Single-cell crop; peripheral blood smear; 100× objective, oil immersion: 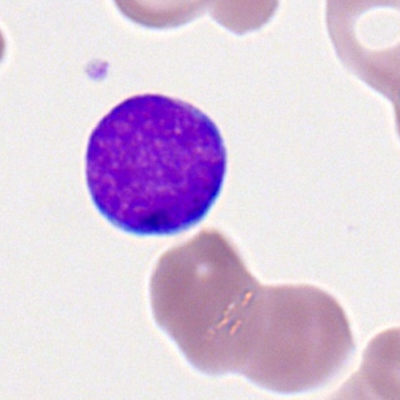
Cell = myeloblast.